May-Grünwald-Giemsa/Pappenheim stain · bone marrow smear
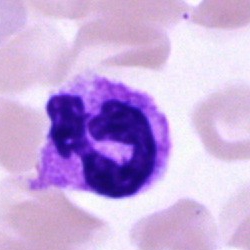

A segmented neutrophil.